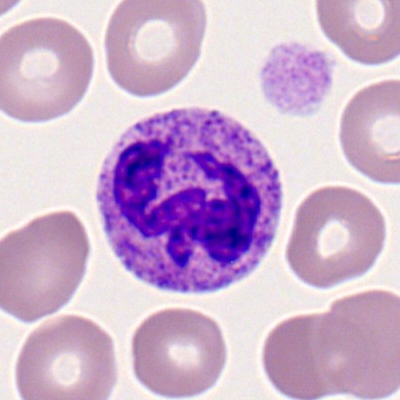
{"cell_type": "polymorphonuclear neutrophil"}